Bone marrow aspirate smear: 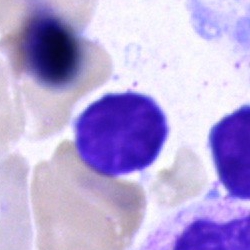Morphology — lymphocyte.